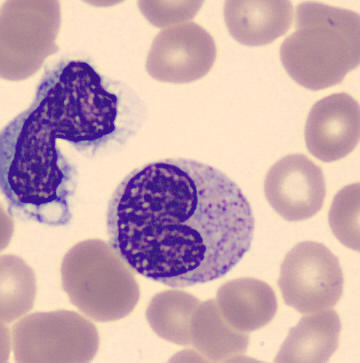Specimen: peripheral blood film.
Classification: metamyelocyte.